Bone marrow aspirate smear · 250×250 px
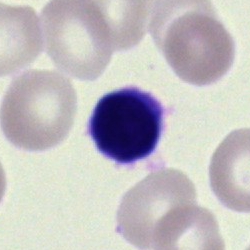Showing a lymphocyte.